Bone marrow smear:
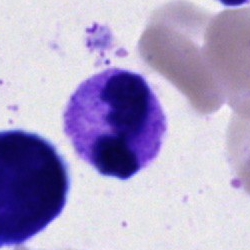
Morphological class: polymorphonuclear neutrophil.